Bone marrow smear
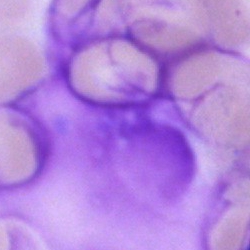{"cell_type": "artefact"}